Bone marrow smear
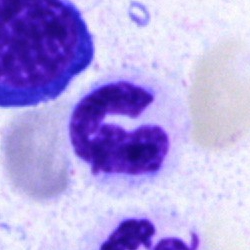 Specimen: bone marrow aspirate smear.
Cell: neutrophil (segmented).
Lineage: myeloid.